Bone marrow smear. Image size 250×250. Field centered on one cell:
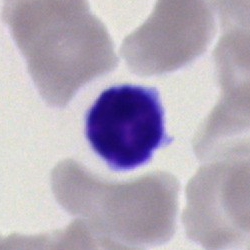

Specimen: bone marrow aspirate smear.
Morphological class: lymphocyte.
Lineage: lymphoid.